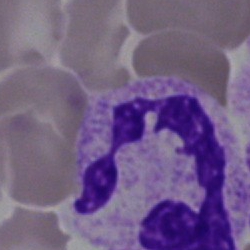 The morphological class is polymorphonuclear neutrophil.